Bone marrow aspirate smear: 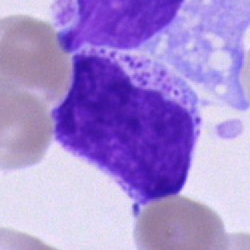Showing an unidentifiable cell.